Brightfield, 40× oil-immersion objective; bone marrow aspirate smear:
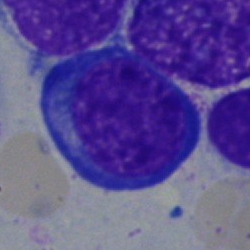

This is a nucleated red blood cell.